Bone marrow aspirate smear. 40× oil immersion:
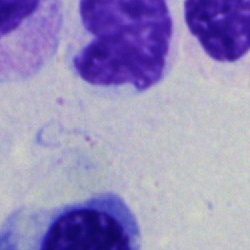 Erythroblast.